Cropped around one cell · bone marrow smear · MGG-stained:
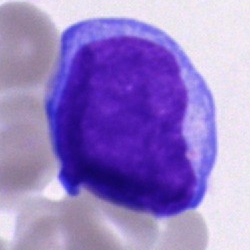
The morphological class is blast cell.